Bone marrow smear · 250×250.
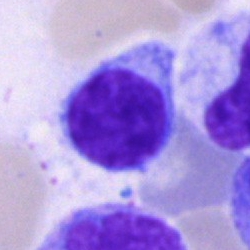

Q: Identify the cell.
A: This is a lymphocyte.